Bone marrow smear:
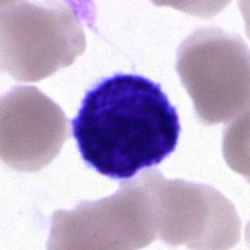 Showing a lymphocyte.